Bone marrow aspirate smear
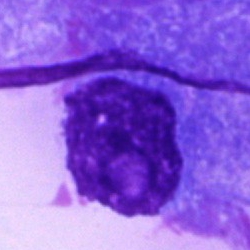Classification: plasmacyte.